Field centered on one cell. Bone marrow aspirate smear. Image size 250×250 — 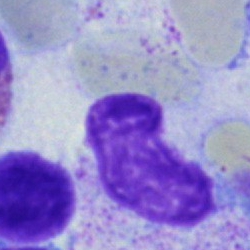Impression → artifact.